Bone marrow smear · 250×250 px · Pappenheim-stained.
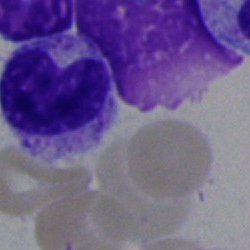

A metamyelocyte.